Bone marrow aspirate smear.
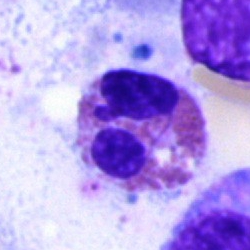The cell type is eosinophilic granulocyte.